Bone marrow aspirate smear. 250 by 250 pixels
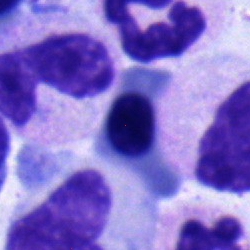Morphology — normoblast.